250×250 px; bone marrow aspirate smear: 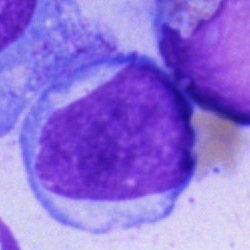Cell — blast.